Image size 250×250. Bone marrow smear. Field centered on one cell:
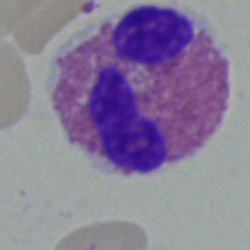 {"cell_type": "eosinophilic granulocyte", "lineage": "myeloid"}